Bone marrow aspirate smear · May-Grünwald-Giemsa stain — 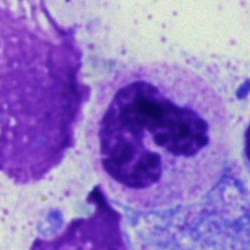
Specimen: bone marrow aspirate smear.
Cell: stab cell.